Bone marrow aspirate smear. Brightfield microscopy, 40× oil immersion — 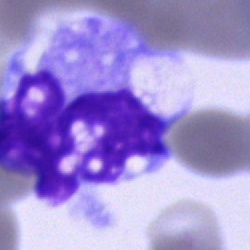
Classification: monocyte.